Bone marrow aspirate smear — 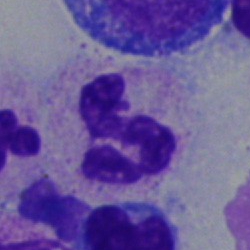Morphological class: neutrophil (segmented).